Bone marrow aspirate smear; MGG-stained:
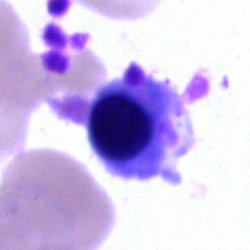

Morphological class = normoblast.